Bone marrow aspirate smear.
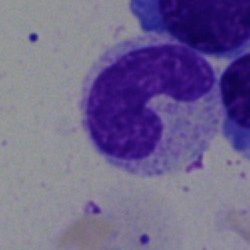
This is a neutrophil (band).